Bone marrow smear — 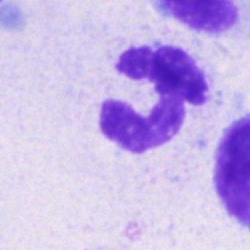 Q: What is shown here?
A: This is a segmented neutrophil.